Bone marrow aspirate smear
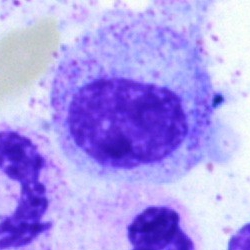

Showing a progranulocyte.